Bone marrow aspirate smear: 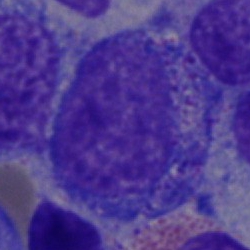

The cell shown is a progranulocyte.